Single-cell crop. Bone marrow aspirate smear:
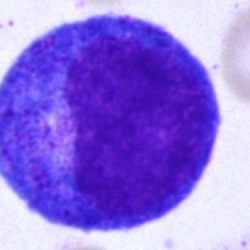A promyelocyte.